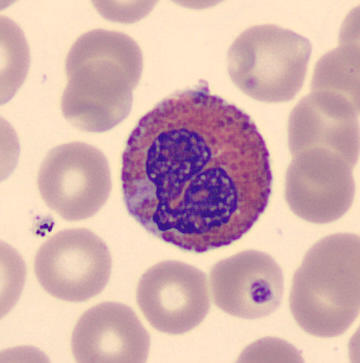Identified as an eosinophil.